Peripheral blood film.
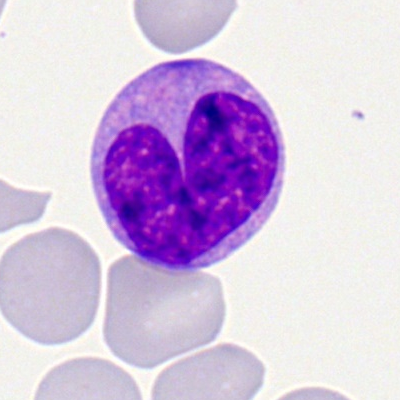Q: What is shown here?
A: Monocyte.